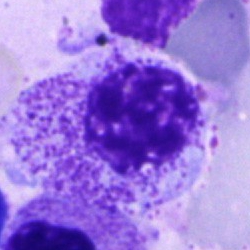
Specimen: bone marrow aspirate smear.
Cell type: myelocyte.
Lineage: myeloid.